Bone marrow aspirate smear — 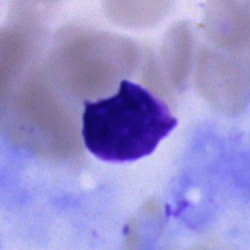Showing an artefact.